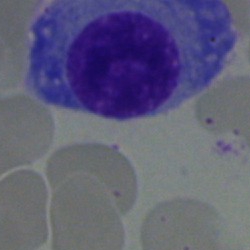

Specimen: bone marrow aspirate smear.
Cell type: plasma cell.
Lineage: lymphoid.